Bone marrow smear
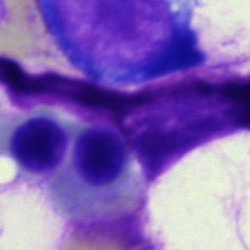The cell type is nucleated red cell.